Bone marrow smear. Cropped around one cell. MGG-stained — 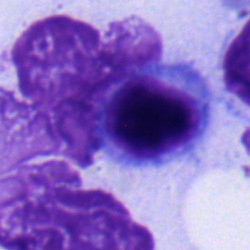 Morphology consistent with a lymphocyte.